Bone marrow aspirate smear; May-Grünwald-Giemsa stain:
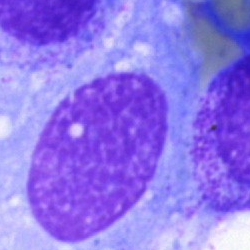 The cell shown is an artefact.